Bone marrow aspirate smear — 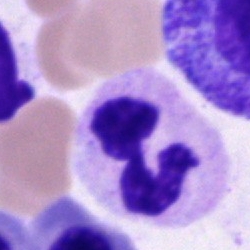A polymorphonuclear neutrophil.